Bone marrow smear:
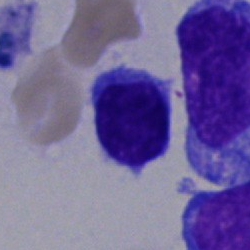
A lymphocyte.